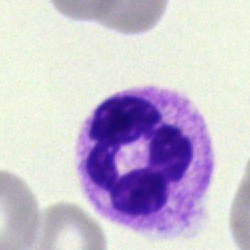

Q: What is the morphological classification of this cell?
A: This is a neutrophil (segmented).